Bone marrow aspirate smear: 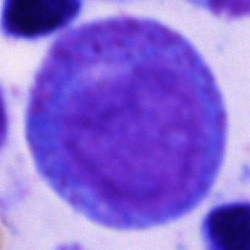 Morphology consistent with a promyelocyte.